250 by 250 pixels; bone marrow aspirate smear: 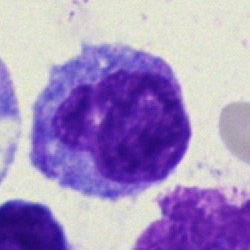 A monocyte.